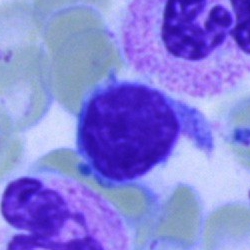{"cell_type": "lymphocyte"}